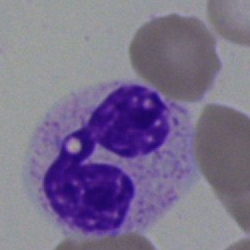
Single-cell crop from a bone marrow smear: segmented neutrophil.